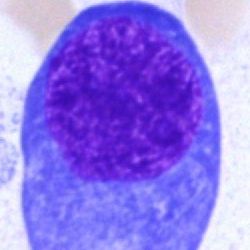Specimen: bone marrow aspirate smear.
Cell: normoblast.